Bone marrow smear — 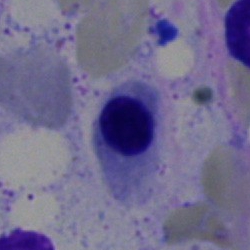

Nucleated red blood cell.